Single-cell crop · bone marrow smear: 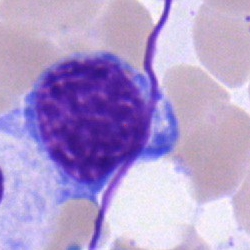

{"cell_type": "nucleated red cell", "lineage": "erythroid"}